Image size 250×250; single-cell crop; bone marrow smear: 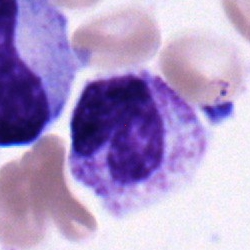 This is a metamyelocyte.